Peripheral blood film: 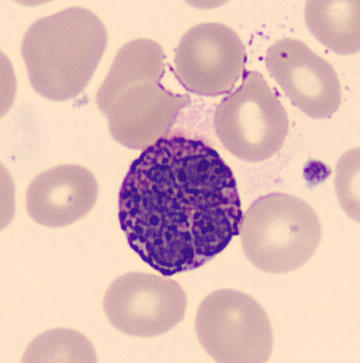Specimen: peripheral blood smear.
Morphological class: basophil.
Lineage: myeloid.